Peripheral blood smear: 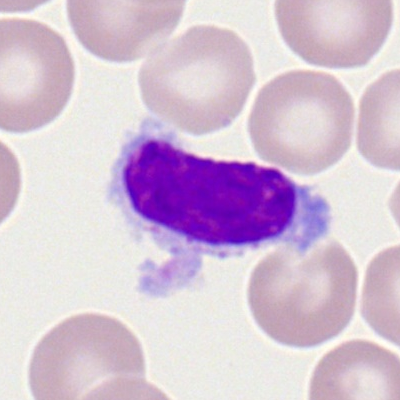
The morphological class is typical lymphocyte.